Bone marrow aspirate smear · image size 250×250.
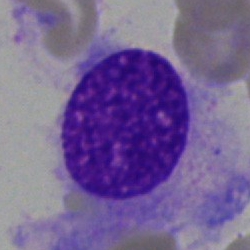
Q: What is shown here?
A: An artifact.